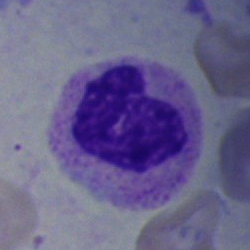

Specimen: bone marrow smear.
Classification: band-form neutrophil.